Bone marrow aspirate smear: 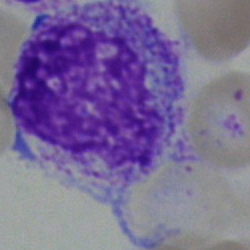
Morphology — myelocyte.